Bone marrow smear: 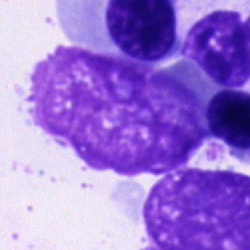{"cell_type": "artifact"}